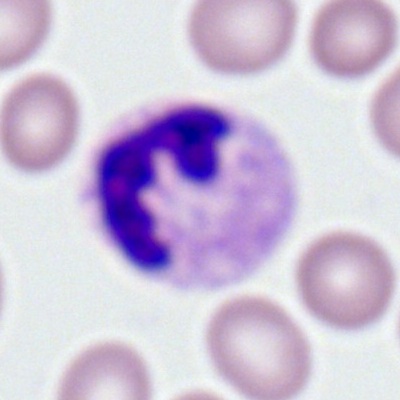

Classification: segmented neutrophil.